250×250. Bone marrow smear
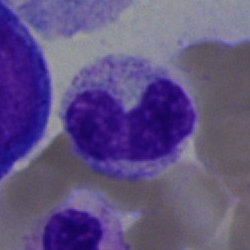

Q: Which cell type is shown here?
A: A band neutrophil.